Bone marrow smear.
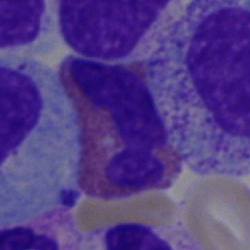The cell type is eosinophilic granulocyte.